250×250 px · bone marrow smear.
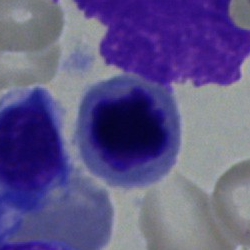 Impression — nucleated red blood cell.